Bone marrow smear.
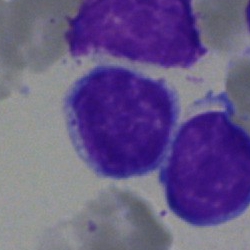Morphology consistent with a lymphocyte.